250×250 · bone marrow smear
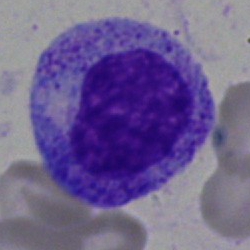

Specimen: bone marrow smear.
Cell: myelocyte.